Brightfield, 40× oil-immersion objective. Bone marrow aspirate smear: 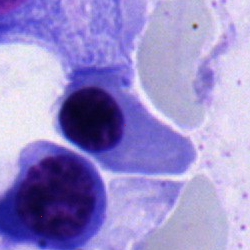 Morphology → normoblast.